Romanowsky stain; cell of interest centered in the field; peripheral blood film — 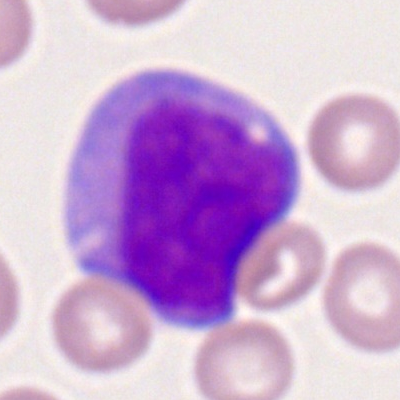
Q: What is the morphological classification of this cell?
A: A myeloblast.